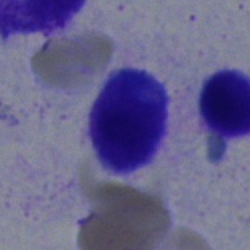
Cell — lymphocyte.